Peripheral blood film · M8 digital microscope (Precipoint), 100× oil immersion · 400×400 — 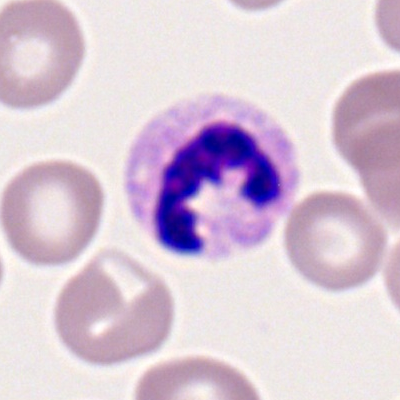A segmented neutrophil.